Bone marrow aspirate smear
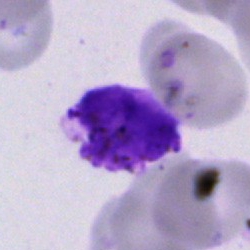
Showing an artefact.